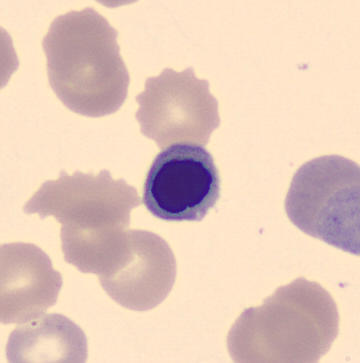

Impression — erythroblast.